Bone marrow smear — 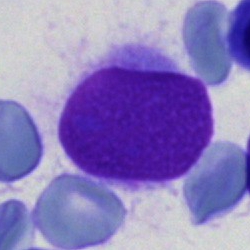
Cell = blast.